Bone marrow smear
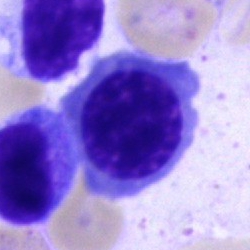

Cell type — erythroblast.